Bone marrow smear — 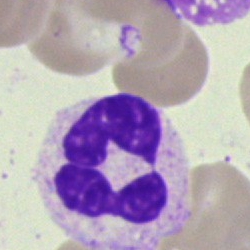

The cell type is polymorphonuclear neutrophil.